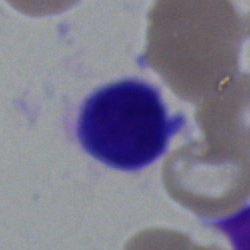
Q: What is shown here?
A: It is a lymphocyte.